Bone marrow aspirate smear
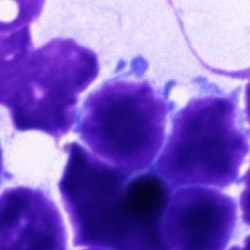

Classification = lymphocyte.